Pappenheim-stained · bone marrow smear:
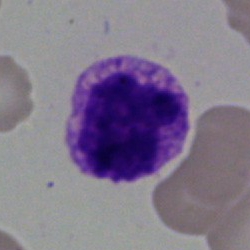

Basophilic granulocyte.